Peripheral blood smear; field centered on one cell: 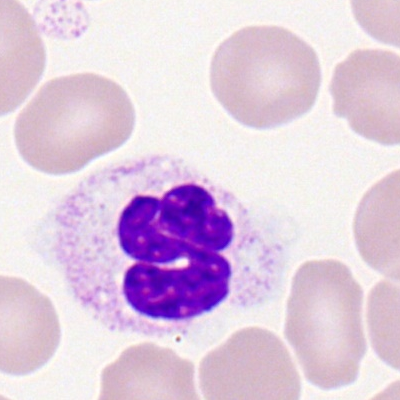Polymorphonuclear neutrophil.